Peripheral blood film; 360×363 px: 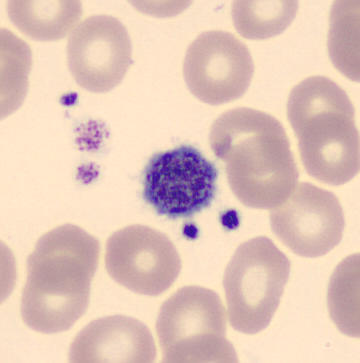

Cell type = platelet.